Bone marrow aspirate smear · May-Grünwald-Giemsa/Pappenheim stain
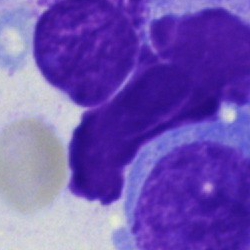 This is a blast.